Bone marrow smear · May-Grünwald-Giemsa stain.
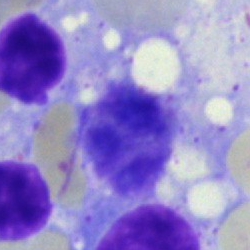

Showing an artifact.